Bone marrow aspirate smear.
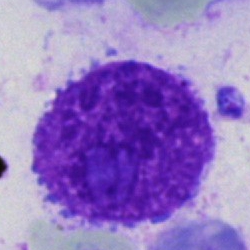

Morphological class: artifact.